Bone marrow aspirate smear — 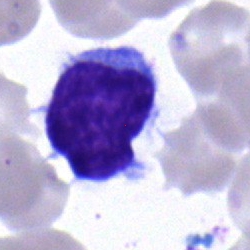 The morphological class is lymphocyte.